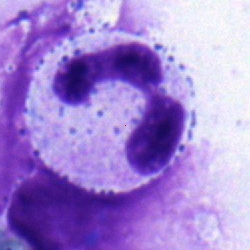 Segmented neutrophil.